Bone marrow smear — 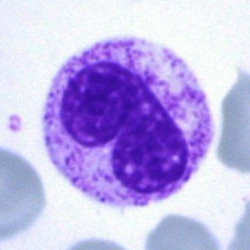Specimen: bone marrow aspirate smear.
Morphological class: stab cell.